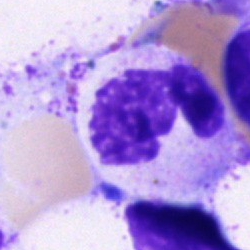
Classification = polymorphonuclear neutrophil.